Cropped around one cell. 250×250. Bone marrow smear
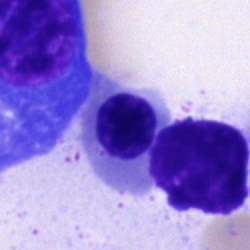 An erythroblast.